Bone marrow smear
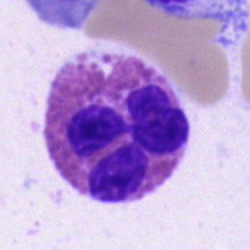 Q: Which cell type is shown here?
A: An eosinophil.